Bone marrow aspirate smear · May-Grünwald-Giemsa/Pappenheim stain: 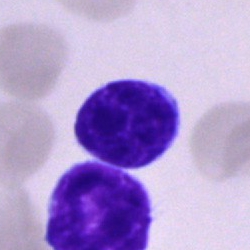Cell at the center identified as a lymphocyte.